Brightfield microscopy, 40× oil immersion · bone marrow aspirate smear
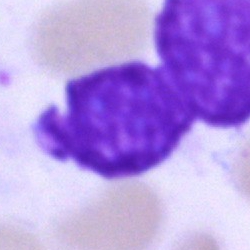

Specimen: bone marrow smear.
Morphological class: artifact.